Bone marrow aspirate smear:
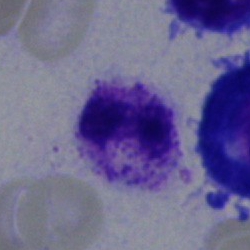 Morphology → segmented neutrophil.